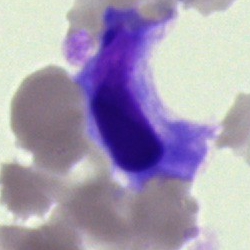

Cell type: artefact.